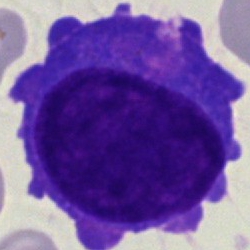Morphology — blast cell.